250×250 px; bone marrow aspirate smear; May-Grünwald-Giemsa/Pappenheim stain: 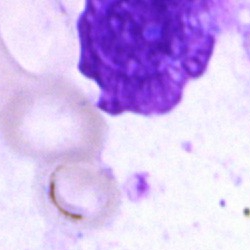
An artefact.